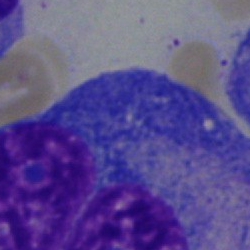Bone marrow aspirate smear, cell at the center — plasmacyte.